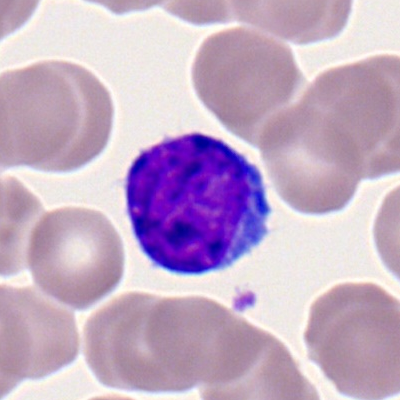Morphology → lymphocyte.